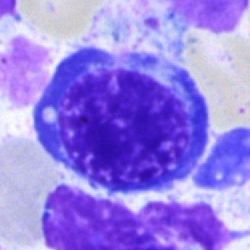Single-cell crop from a bone marrow smear: nucleated red cell.